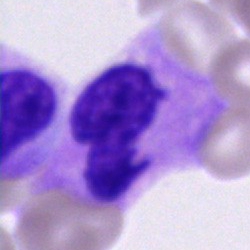{"cell_type": "segmented neutrophil", "lineage": "myeloid"}